Cropped around one cell; bone marrow smear: 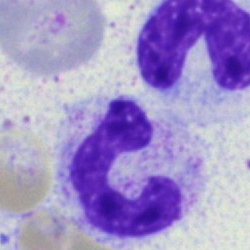Specimen: bone marrow aspirate smear.
Cell type: band neutrophil.